Bone marrow aspirate smear — 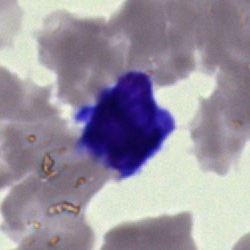
Q: What is shown here?
A: Artifact.